Bone marrow smear · cell of interest centered in the field · MGG-stained.
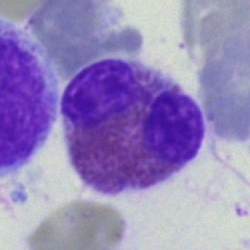

Q: What is shown here?
A: This is an eosinophilic granulocyte.